Bone marrow smear
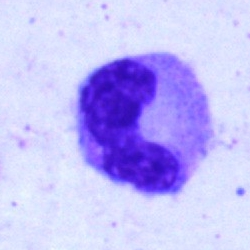 Q: What is shown here?
A: A neutrophil (band).